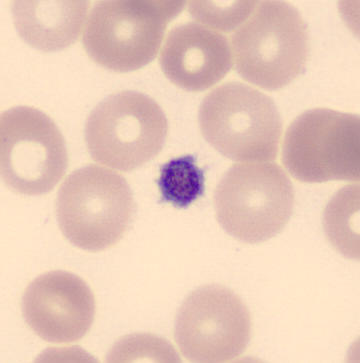
Q: What is shown here?
A: A platelet (thrombocyte).